Bone marrow smear; brightfield microscopy, 40× oil immersion — 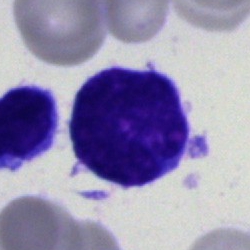

Classification — blast.